Bone marrow aspirate smear — 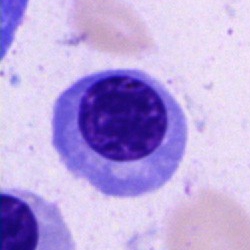

Q: What type of cell is this?
A: An erythroblast.